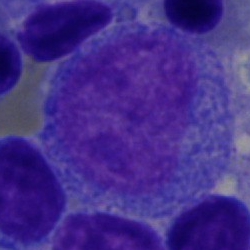

Specimen: bone marrow smear.
Cell: promyelocyte.
Lineage: myeloid.